Peripheral blood smear.
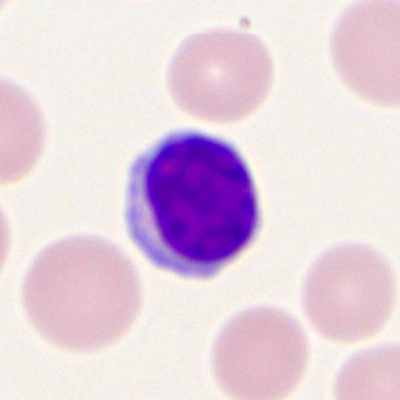
The cell is typical lymphocyte.